40× objective, oil immersion · bone marrow smear · 250×250 px — 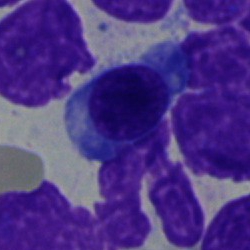 The cell type is nucleated red cell.